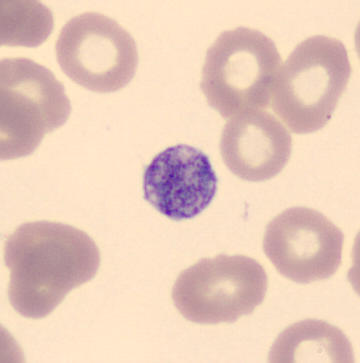Preparation: Peripheral blood smear. A platelet (thrombocyte).